Single-cell crop. Peripheral blood smear:
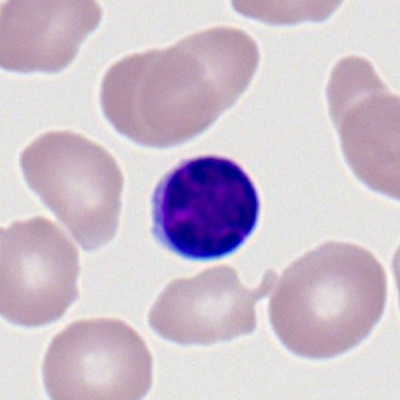

The cell shown is a lymphocyte.